Bone marrow smear: 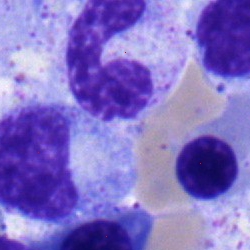 This is a band neutrophil.